May-Grünwald-Giemsa/Pappenheim stain; brightfield, 40× oil-immersion objective; bone marrow aspirate smear:
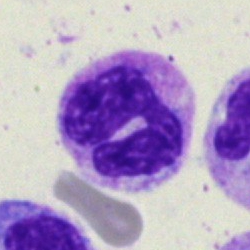Morphology consistent with a neutrophil (segmented).